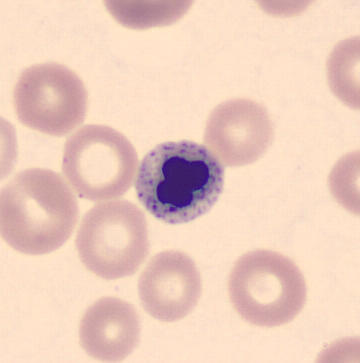Peripheral blood smear. Showing a normoblast.